Bone marrow aspirate smear: 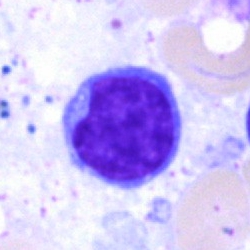This is a lymphocyte.